Bone marrow aspirate smear. May-Grünwald-Giemsa stain. 250×250 px:
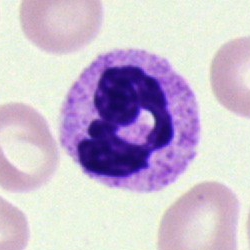
Morphology consistent with a neutrophil (segmented).